Bone marrow aspirate smear. Image size 250×250: 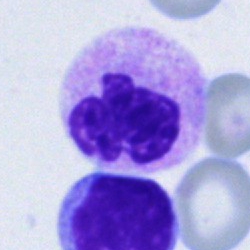 Specimen: bone marrow aspirate smear.
Cell type: segmented neutrophil.